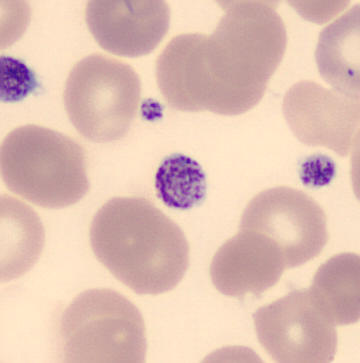 Image: Peripheral blood film.
Impression → thrombocyte.